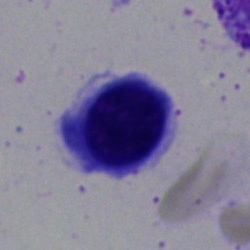
Q: What is the morphological classification of this cell?
A: This is a nucleated red blood cell.